Field centered on one cell · peripheral blood film.
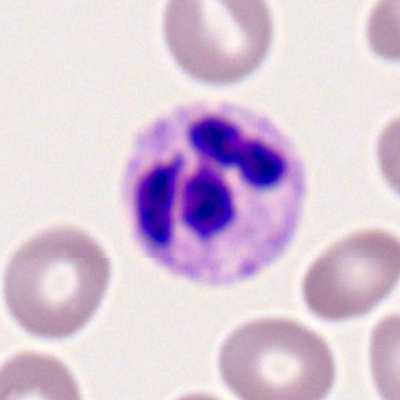
Neutrophil (segmented).